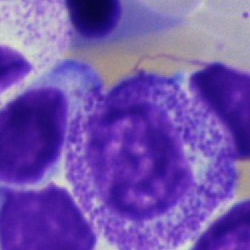Q: Which cell type is shown here?
A: This is a myelocyte.